Bone marrow aspirate smear
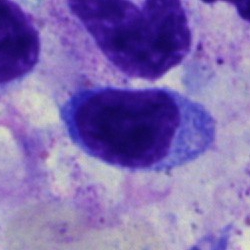
{"cell_type": "lymphocyte", "lineage": "lymphoid"}